Bone marrow smear.
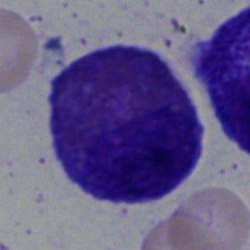
Morphological class = eosinophilic granulocyte.